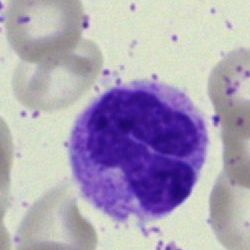A metamyelocyte on a bone marrow smear.